Brightfield microscopy, 40× oil immersion · bone marrow aspirate smear: 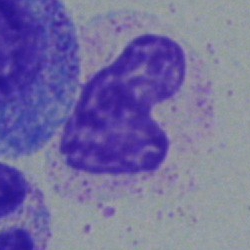 Stab cell.